Brightfield, 40× oil-immersion objective. Bone marrow smear. 250 by 250 pixels: 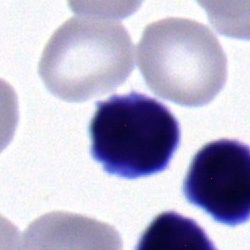 Specimen: bone marrow smear.
Cell type: lymphocyte.
Lineage: lymphoid.